Bone marrow smear: 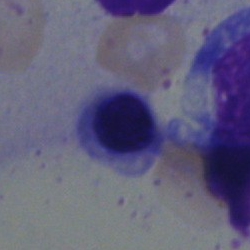 Morphology consistent with a nucleated red blood cell.